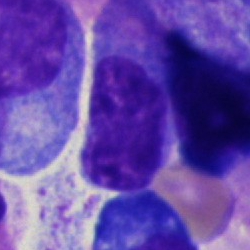
Single-cell crop from a bone marrow smear: monocyte.